Pappenheim-stained · bone marrow aspirate smear: 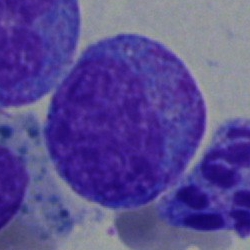 Q: What type of cell is this?
A: Promyelocyte.